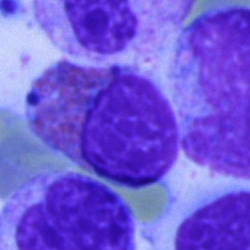
Single-cell crop from a bone marrow smear: myelocyte.